Bone marrow aspirate smear:
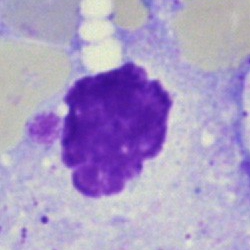
The morphological class is artefact.